Single-cell crop. Peripheral blood film:
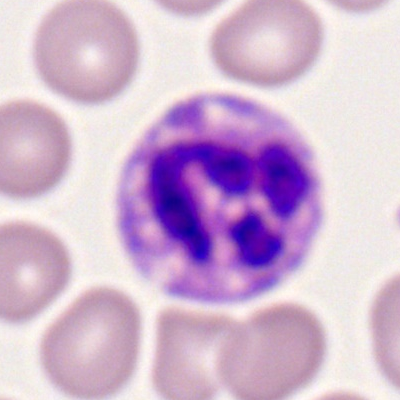 Cell type = segmented neutrophil.